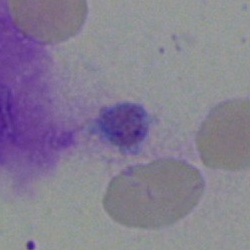Morphological class — artifact.